Pappenheim-stained; bone marrow aspirate smear: 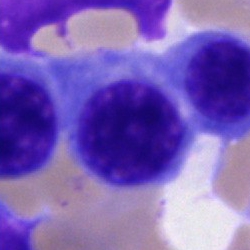
Q: Identify the cell.
A: Erythroblast.